Bone marrow aspirate smear. Image size 250×250. May-Grünwald-Giemsa stain.
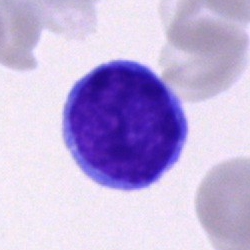
A blast cell.